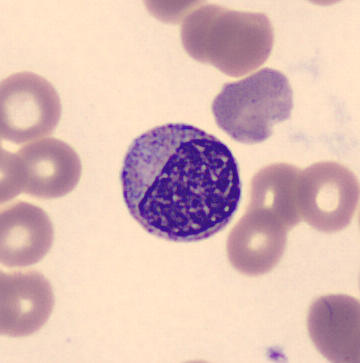Showing a myelocyte. Peripheral blood smear.